Bone marrow smear · cropped around one cell: 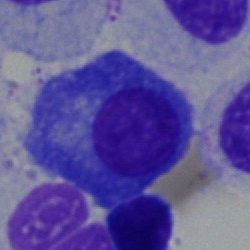Specimen: bone marrow aspirate smear.
Cell type: plasma cell.
Lineage: lymphoid.